Bone marrow smear
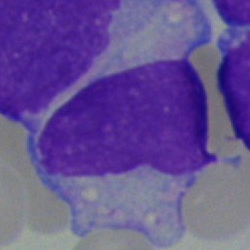Specimen: bone marrow smear.
Classification: blast cell.